Bone marrow aspirate smear: 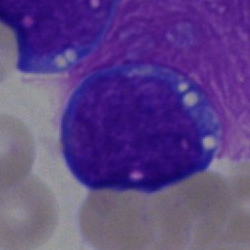The cell shown is a blast.